Bone marrow smear; cropped around one cell
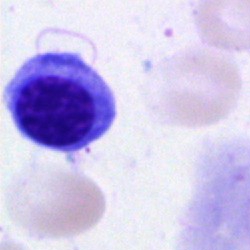Showing a nucleated red blood cell.